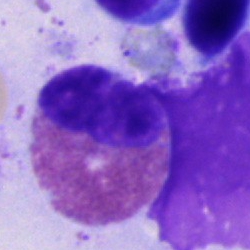The morphological class is eosinophil.